Bone marrow smear:
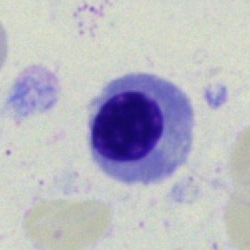

Morphological class — erythroblast.